Bone marrow aspirate smear — 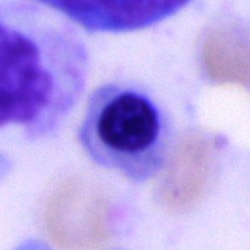

Morphological class = nucleated red cell.